Brightfield, 40× oil-immersion objective · May-Grünwald-Giemsa/Pappenheim stain · bone marrow aspirate smear.
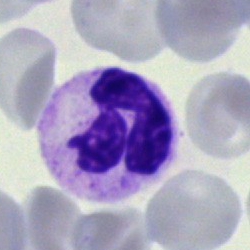
{"cell_type": "polymorphonuclear neutrophil", "lineage": "myeloid"}